Bone marrow smear — 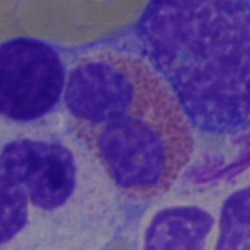 Specimen: bone marrow smear.
Cell type: eosinophil.